Bone marrow smear.
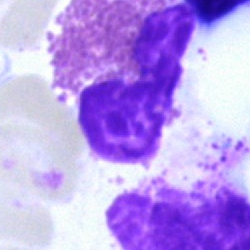{"cell_type": "eosinophil", "lineage": "myeloid"}